Bone marrow aspirate smear.
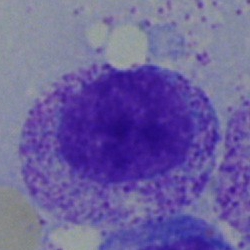
Myelocyte.